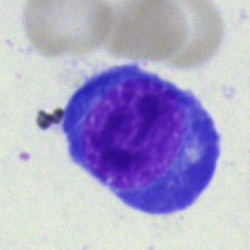

Morphology → nucleated red cell.